Bone marrow aspirate smear.
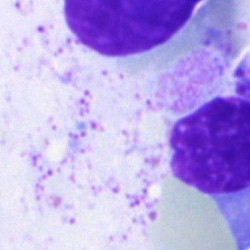 Q: What is shown here?
A: An artifact.